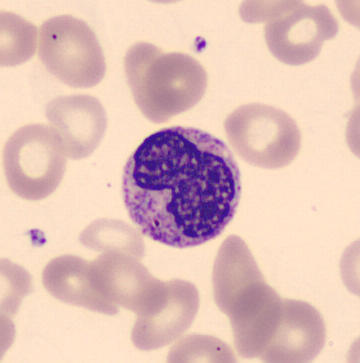

This is a metamyelocyte.
Image: Imaged on a CellaVision DM96 analyser · peripheral blood smear.